Bone marrow aspirate smear: 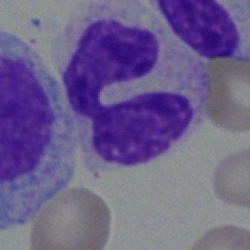
The morphological class is monocyte.